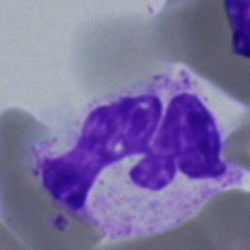Cell at the center identified as a polymorphonuclear neutrophil.